Peripheral blood film — 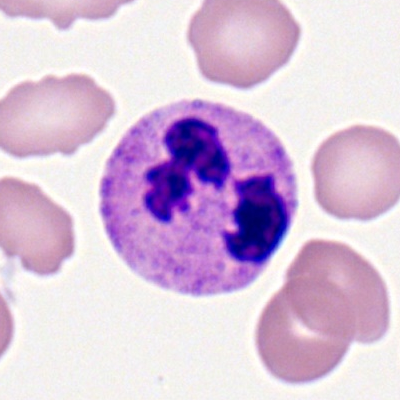Neutrophil (segmented).